Bone marrow smear; cropped around one cell; 40× objective, oil immersion
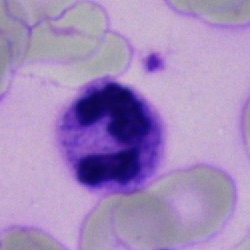
Morphology → segmented neutrophil.